Bone marrow aspirate smear: 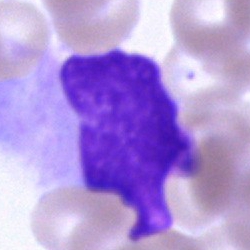Showing an artifact.